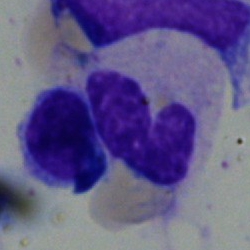 {"cell_type": "stab cell"}